Bone marrow smear:
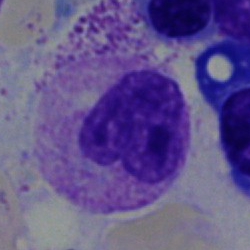Specimen: bone marrow smear.
Classification: band neutrophil.
Lineage: myeloid.